May-Grünwald-Giemsa/Pappenheim stain · bone marrow aspirate smear.
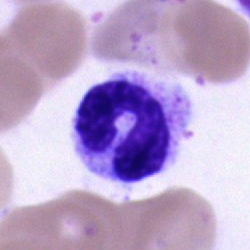 Specimen: bone marrow aspirate smear.
Classification: segmented neutrophil.